Field centered on one cell; bone marrow smear:
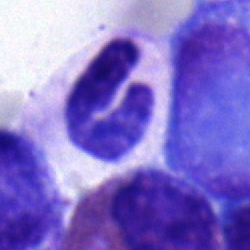Cell at the center identified as a band-form neutrophil.